Bone marrow smear. Cropped around one cell.
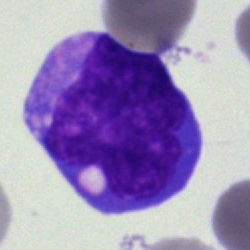 Blast cell.